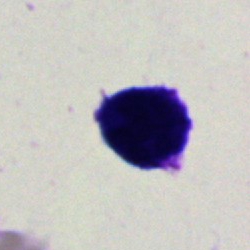 Morphology → artifact.